Image size 250×250 · brightfield microscopy, 40× oil immersion · bone marrow smear:
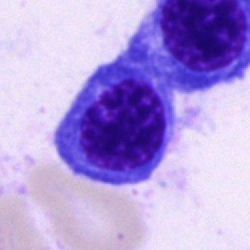

Morphological class = nucleated red blood cell.